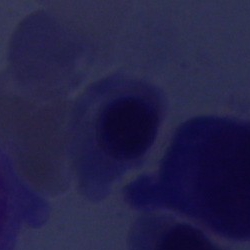 The cell is artefact.